Bone marrow aspirate smear. Pappenheim-stained: 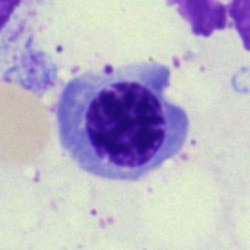

The cell type is normoblast.